Image size 400×400 · peripheral blood film — 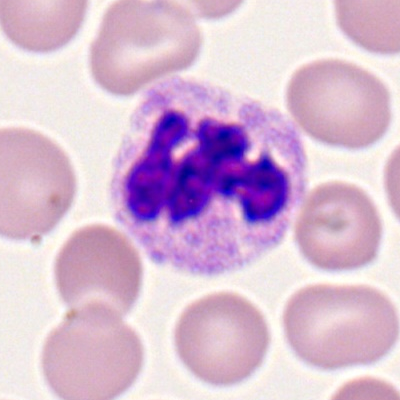 Q: What is the morphological classification of this cell?
A: It is a polymorphonuclear neutrophil.